250×250 px. Bone marrow smear. Brightfield, 40× oil-immersion objective — 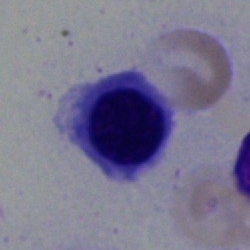 This is an erythroblast.